Romanowsky stain · single-cell crop · peripheral blood film.
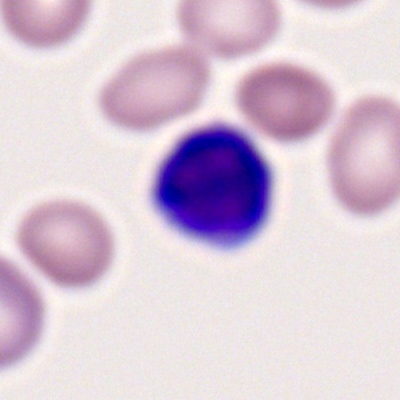Cell at the center identified as a typical lymphocyte.